Bone marrow aspirate smear. MGG-stained — 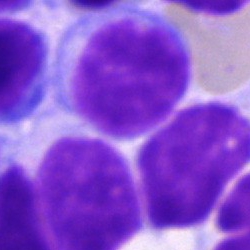Cell type — lymphocyte.